Brightfield, 40× oil-immersion objective. Bone marrow aspirate smear. 250×250
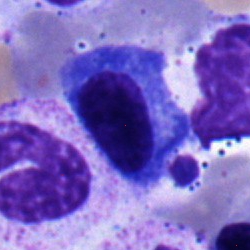{"cell_type": "plasma cell", "lineage": "lymphoid"}